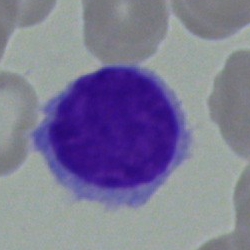

Cell = lymphocyte.